Bone marrow smear
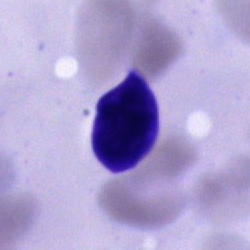
This is an unidentifiable cell.